Bone marrow aspirate smear:
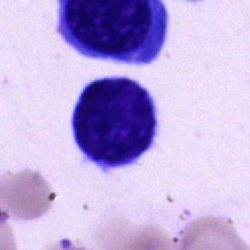

Cell type: lymphocyte.